Bone marrow smear — 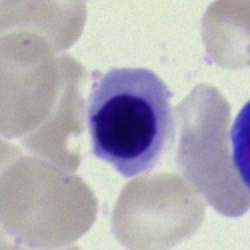
This is an erythroblast.